Bone marrow aspirate smear — 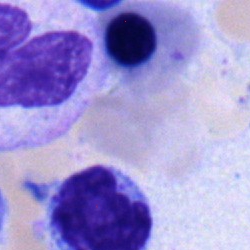Showing a nucleated red blood cell.